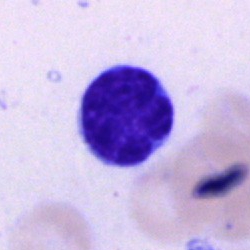
Cell at the center identified as a lymphocyte.